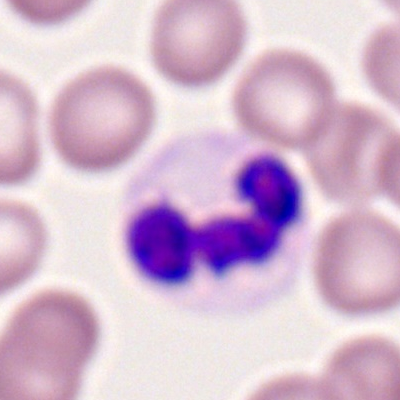

Q: What cell is this?
A: Neutrophil (segmented).